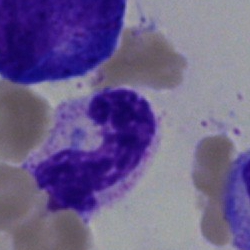 Morphology — polymorphonuclear neutrophil.